Bone marrow aspirate smear.
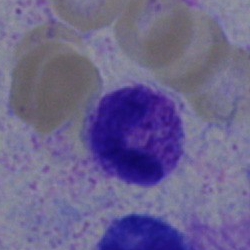Q: What type of cell is this?
A: A polymorphonuclear neutrophil.